Bone marrow smear
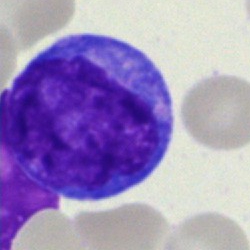

Specimen: bone marrow aspirate smear.
Cell type: blast.